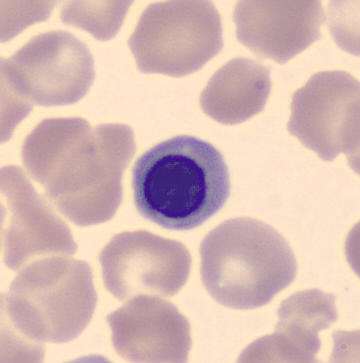Single-cell crop from a peripheral blood smear: erythroblast.